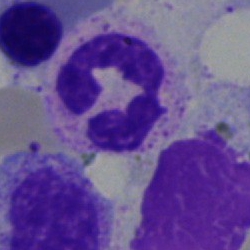
Morphology — neutrophil (segmented).